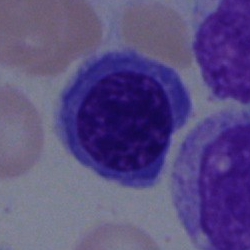
An erythroblast.